Pappenheim-stained · bone marrow aspirate smear
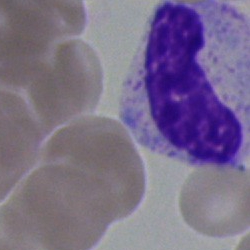
Specimen: bone marrow smear.
Cell: neutrophil (band).